MGG-stained; bone marrow aspirate smear; image size 250×250:
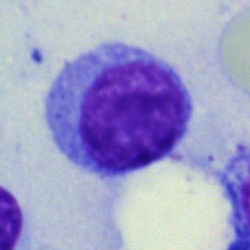
Q: Which cell type is shown here?
A: It is a lymphocyte.